Bone marrow aspirate smear — 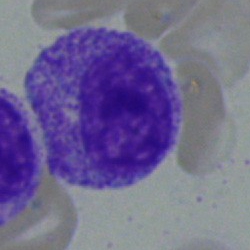
Specimen: bone marrow smear.
Morphological class: myelocyte.
Lineage: myeloid.